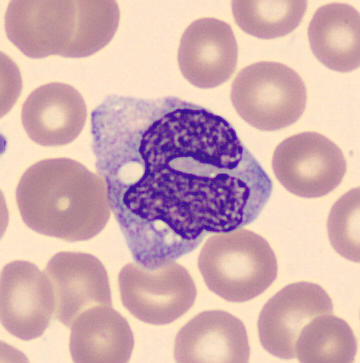Morphological class = monocyte.